Brightfield microscopy, 40× oil immersion. Bone marrow aspirate smear. 250×250 px:
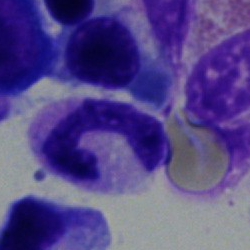
Morphology → neutrophil (band).